MGG-stained; bone marrow aspirate smear:
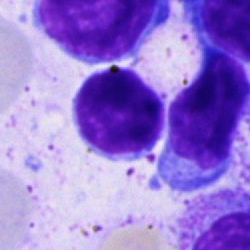

Q: What is shown here?
A: A lymphocyte.